Cell of interest centered in the field; bone marrow aspirate smear; May-Grünwald-Giemsa stain — 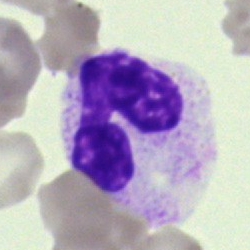
Cell at the center identified as a neutrophil (segmented).